Field centered on one cell; 40× objective, oil immersion; bone marrow aspirate smear:
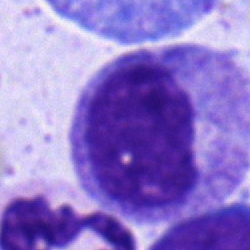
Myelocyte.